Peripheral blood film
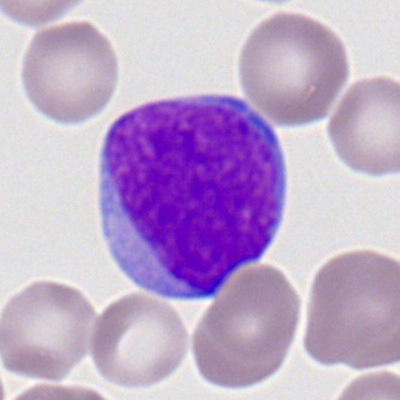

Myeloblast.